100× objective, oil immersion; 400×400; peripheral blood smear: 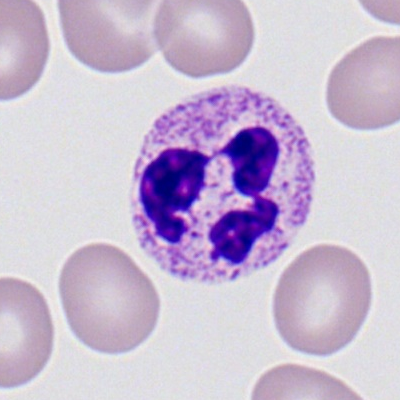

Morphology consistent with a segmented neutrophil.